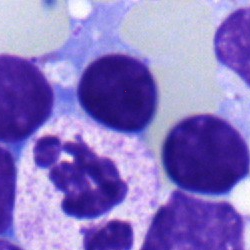

Q: What is shown here?
A: It is a nucleated red blood cell.